MGG-stained · 250×250 px · bone marrow aspirate smear:
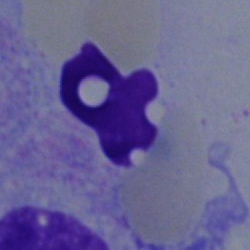 Specimen: bone marrow smear.
Morphological class: artefact.